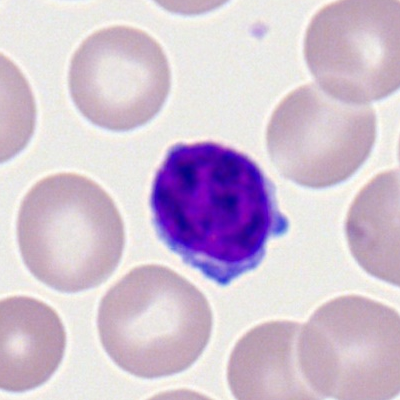

Cell: typical lymphocyte.